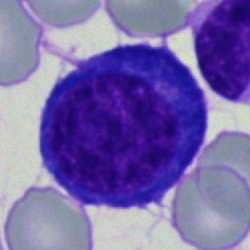

Cell: normoblast.